Bone marrow smear.
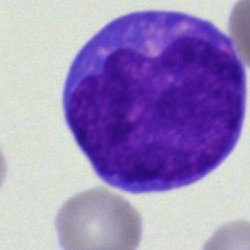 A blast cell.